Bone marrow aspirate smear.
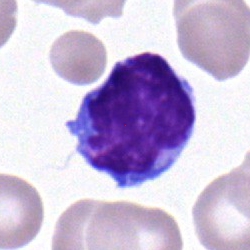
Morphology — lymphocyte.